Single-cell crop. Bone marrow aspirate smear — 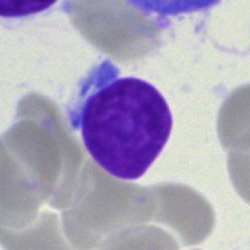This is a lymphocyte.